Bone marrow smear. May-Grünwald-Giemsa stain:
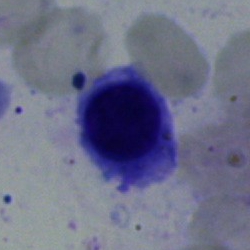
Q: What is the morphological classification of this cell?
A: A nucleated red blood cell.